May-Grünwald-Giemsa stain. Bone marrow smear:
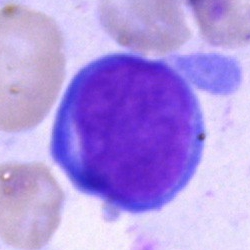
Cell type: blast.